Cell of interest centered in the field · May-Grünwald-Giemsa stain · bone marrow aspirate smear
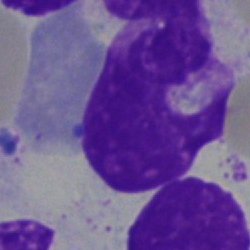 Specimen: bone marrow smear.
Cell: artifact.